Bone marrow smear.
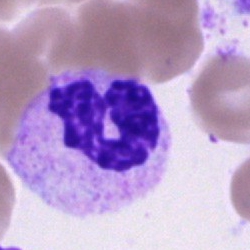 Showing a neutrophil (segmented).